Bone marrow aspirate smear: 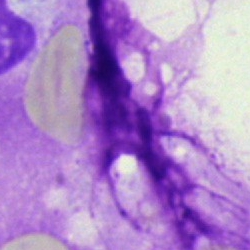{"cell_type": "artefact"}